Bone marrow aspirate smear; May-Grünwald-Giemsa/Pappenheim stain.
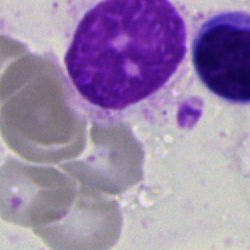

Cell type: artifact.